Single-cell crop. Bone marrow smear. 40× objective, oil immersion: 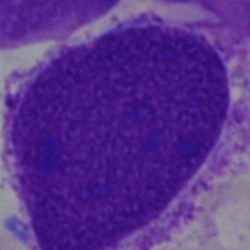 Classification: artifact.